Bone marrow smear:
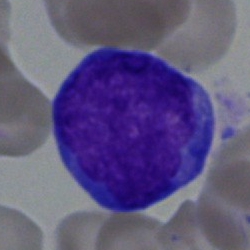 Morphology — blast.